Bone marrow smear — 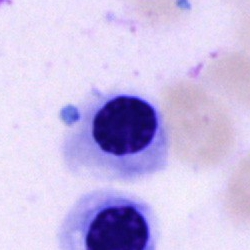 Classification: erythroblast.